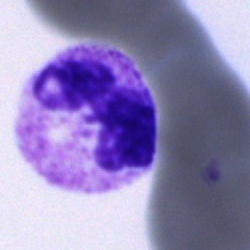Q: What is the morphological classification of this cell?
A: Polymorphonuclear neutrophil.